Bone marrow aspirate smear.
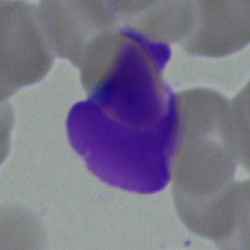 The classification is artifact.